Image size 250×250 · bone marrow aspirate smear · cropped around one cell: 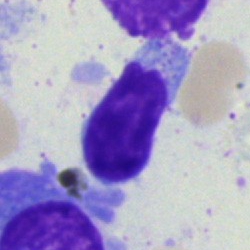Morphological class — lymphocyte.